Bone marrow smear — 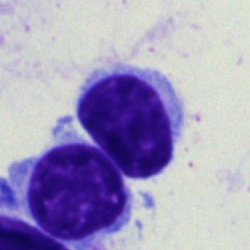
Morphology — lymphocyte.